Image size 250×250. Bone marrow smear. MGG-stained — 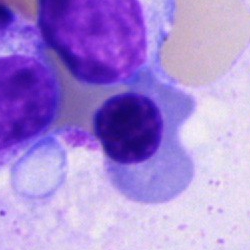
Morphological class: erythroblast.